Bone marrow aspirate smear: 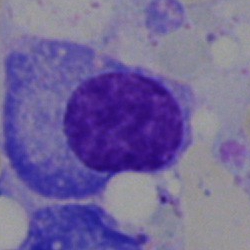{"cell_type": "plasmacyte", "lineage": "lymphoid"}